Bone marrow aspirate smear.
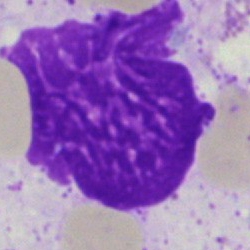

The cell shown is an artifact.